Bone marrow aspirate smear:
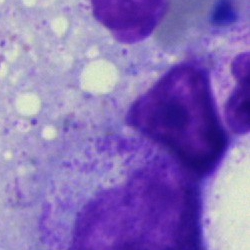Impression → artefact.